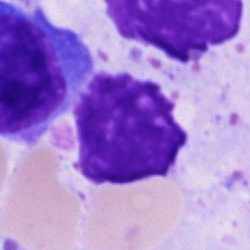Cell at the center identified as an artifact.